Bone marrow aspirate smear: 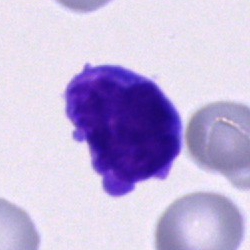

Q: Which cell type is shown here?
A: A blast cell.